Bone marrow smear
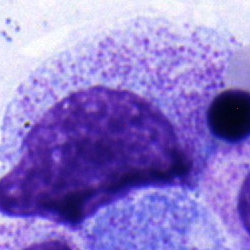 Morphology → metamyelocyte.